Cropped around one cell. 250×250. Bone marrow aspirate smear:
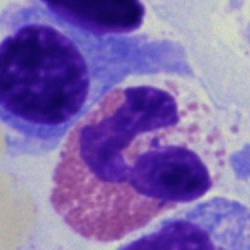 The cell shown is an eosinophilic granulocyte.